Bone marrow aspirate smear · May-Grünwald-Giemsa/Pappenheim stain:
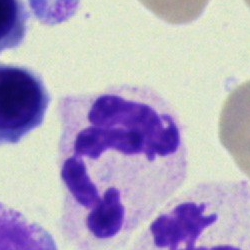
{"cell_type": "polymorphonuclear neutrophil"}